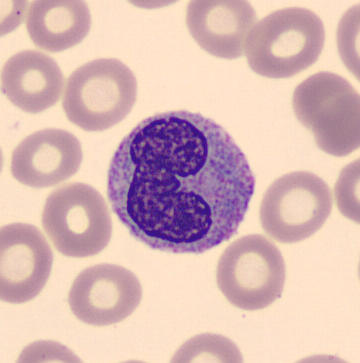
The classification is monocyte.